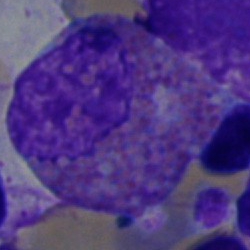
Specimen: bone marrow aspirate smear.
Classification: eosinophil.
Lineage: myeloid.